Bone marrow aspirate smear
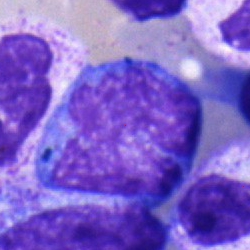
Specimen: bone marrow smear.
Cell: monocyte.
Lineage: myeloid.